Bone marrow aspirate smear; brightfield microscopy, 40× oil immersion:
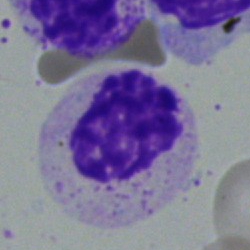

Q: What type of cell is this?
A: A myelocyte.